Bone marrow smear.
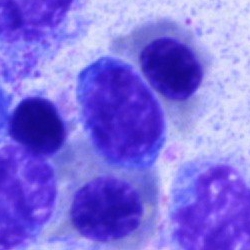
A lymphocyte.